Bone marrow smear:
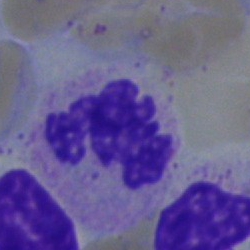
Segmented neutrophil.